Bone marrow smear — 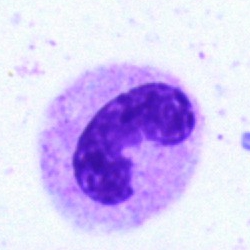

The cell shown is a band neutrophil.